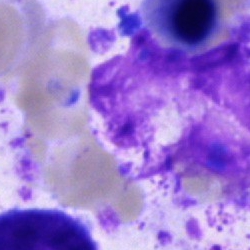Cell type — artifact.